Bone marrow aspirate smear.
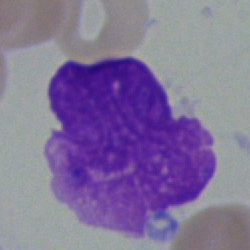Q: What is shown here?
A: This is an artefact.